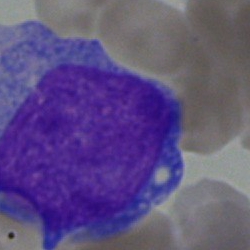
Showing a blast cell.